Bone marrow aspirate smear.
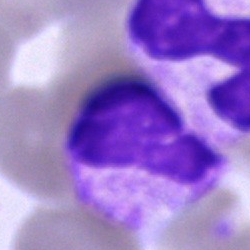

Cell type = unidentifiable cell.